40× oil immersion. Bone marrow aspirate smear: 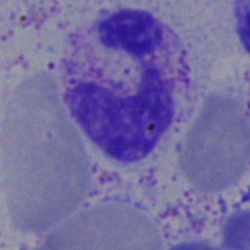
Q: What type of cell is this?
A: A segmented neutrophil.